Bone marrow aspirate smear. Brightfield, 40× oil-immersion objective.
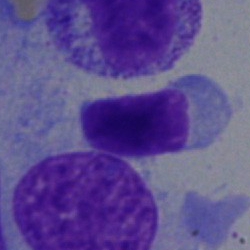
Cell type = lymphocyte.